Bone marrow aspirate smear:
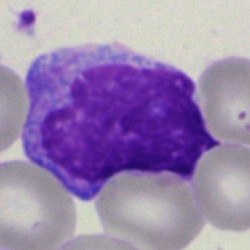 This is a monocyte.